Bone marrow aspirate smear
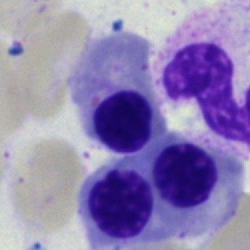 {"cell_type": "erythroblast", "lineage": "erythroid"}